Bone marrow smear: 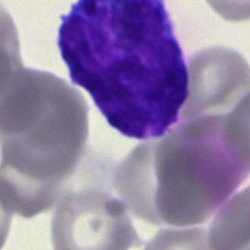
This is a blast cell.